250×250. Bone marrow aspirate smear.
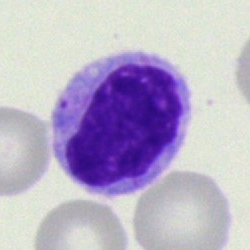 The cell type is lymphocyte.